Bone marrow smear; May-Grünwald-Giemsa/Pappenheim stain; 250×250 px — 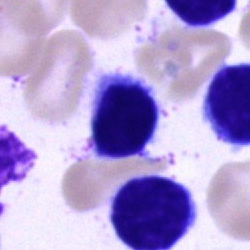Morphology — lymphocyte.